Bone marrow smear: 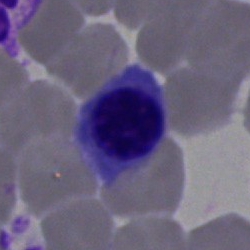 Morphological class: nucleated red blood cell.